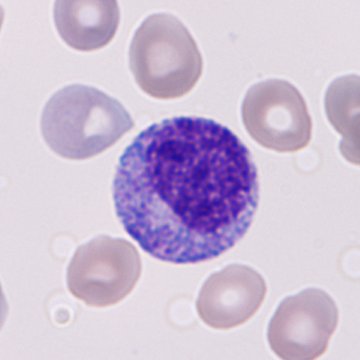

Peripheral blood film · image size 360×360. {"cell_type": "immature granulocyte (promyelocyte, myelocyte or metamyelocyte)"}